Bone marrow aspirate smear — 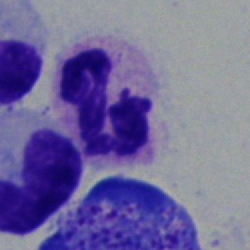
Morphological class = polymorphonuclear neutrophil.